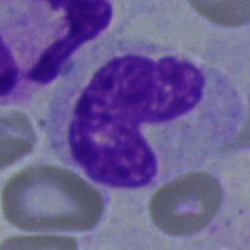 Impression → stab cell.